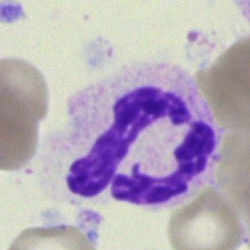The cell type is polymorphonuclear neutrophil.